Bone marrow smear: 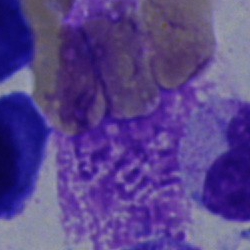Artefact.